May-Grünwald-Giemsa stain · field centered on one cell · bone marrow smear — 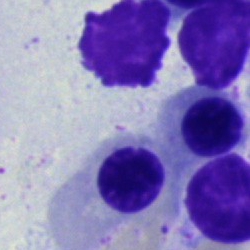

The cell shown is an erythroblast.